Bone marrow aspirate smear · cropped around one cell · 250×250 px — 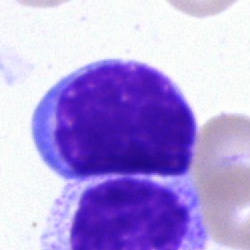 Morphological class — lymphocyte.